Bone marrow aspirate smear. 40× oil immersion
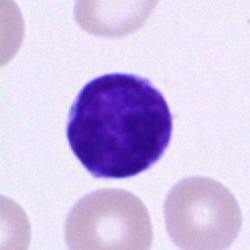
A lymphocyte.